Bone marrow smear
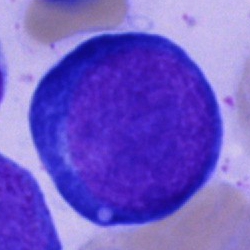Showing a pronormoblast.